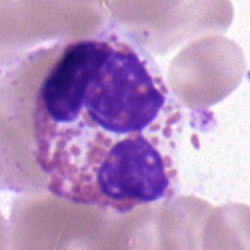
{"cell_type": "eosinophil", "lineage": "myeloid"}